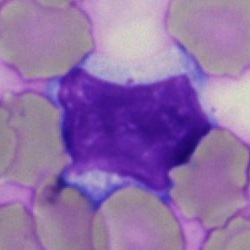 Morphology consistent with a lymphocyte.